Peripheral blood smear — 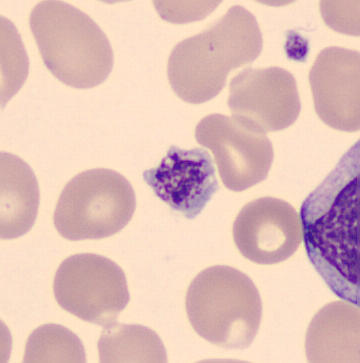

This is a platelet (thrombocyte).